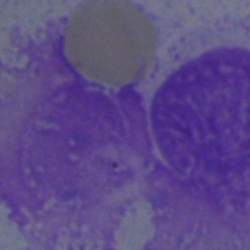 Cell type — artefact.